Bone marrow aspirate smear; MGG-stained — 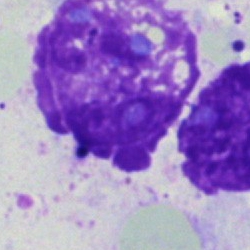

Q: What is shown here?
A: This is an artefact.